Peripheral blood smear
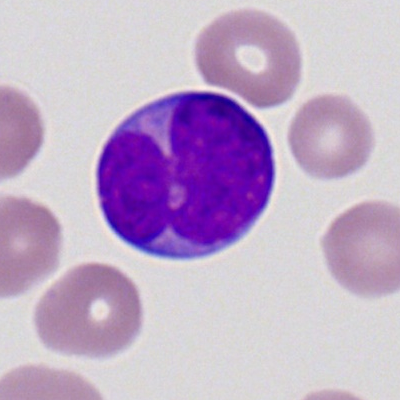

This is a myeloblast.